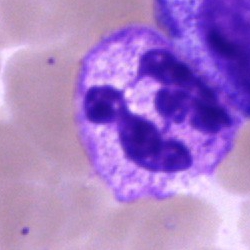
Specimen: bone marrow smear.
Cell type: segmented neutrophil.